Bone marrow smear:
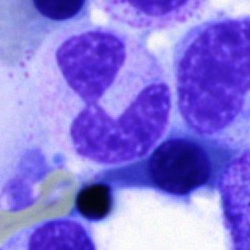 Specimen: bone marrow aspirate smear.
Morphological class: polymorphonuclear neutrophil.